Field centered on one cell · 40× oil immersion · bone marrow aspirate smear — 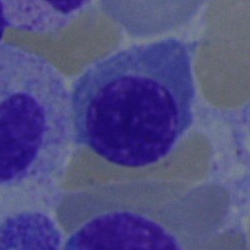Impression — normoblast.